Bone marrow aspirate smear: 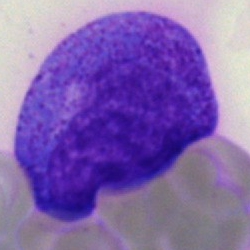Q: What cell is this?
A: Progranulocyte.